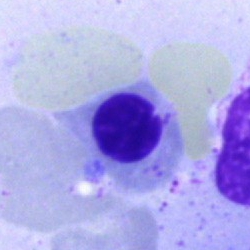
{"cell_type": "normoblast", "lineage": "erythroid"}